Field centered on one cell · peripheral blood film · M8 digital microscope (Precipoint), 100× oil immersion:
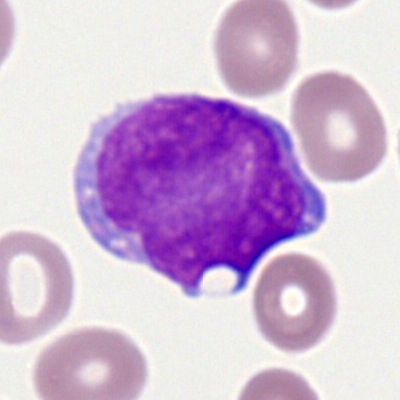Classification: myeloid blast.